Bone marrow smear — 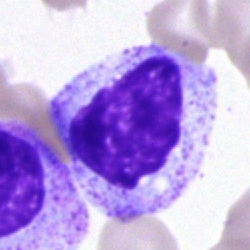Cell: myelocyte.